Bone marrow aspirate smear: 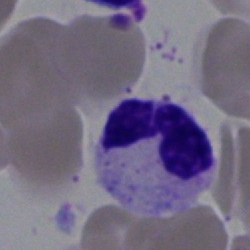
Q: What is the morphological classification of this cell?
A: Segmented neutrophil.